Bone marrow aspirate smear. Brightfield microscopy, 40× oil immersion. Single-cell crop — 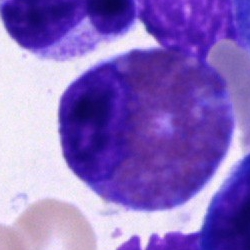Cell type — eosinophil.